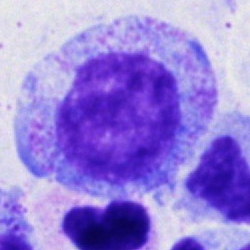 {"cell_type": "promyelocyte", "lineage": "myeloid"}